Bone marrow smear — 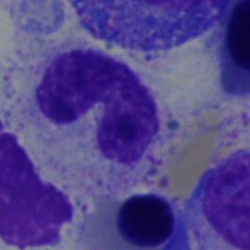Classification = neutrophil (band).